Bone marrow smear
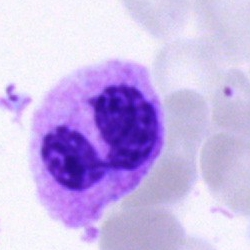

Eosinophilic granulocyte.